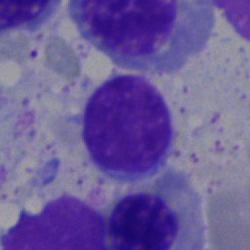Specimen: bone marrow aspirate smear.
Cell: lymphocyte.
Lineage: lymphoid.